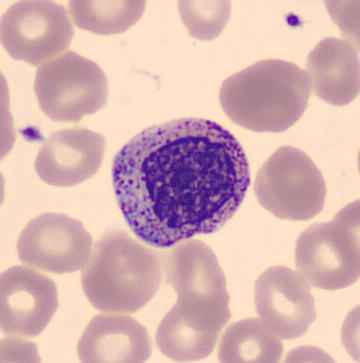Acquisition: Peripheral blood smear.
Q: What is this?
A: It is a myelocyte.